Bone marrow smear: 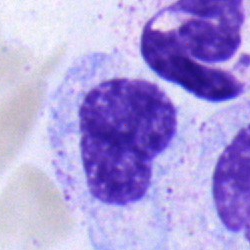

This is a metamyelocyte.